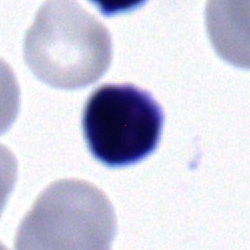

The morphological class is lymphocyte.